Bone marrow smear:
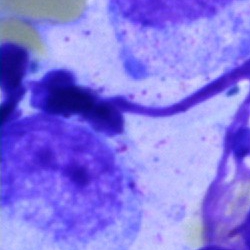

This is an artefact.